Bone marrow smear.
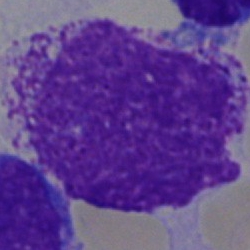

Q: What is shown here?
A: This is an artifact.